Bone marrow smear. Image size 250×250:
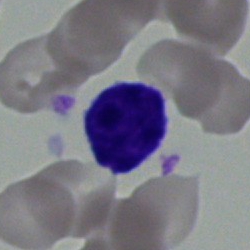Specimen: bone marrow smear.
Classification: lymphocyte.
Lineage: lymphoid.